Brightfield, 40× oil-immersion objective. Bone marrow smear. Single-cell crop
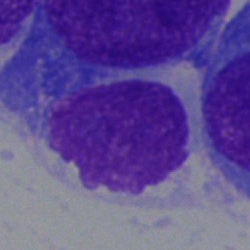{"cell_type": "plasma cell"}